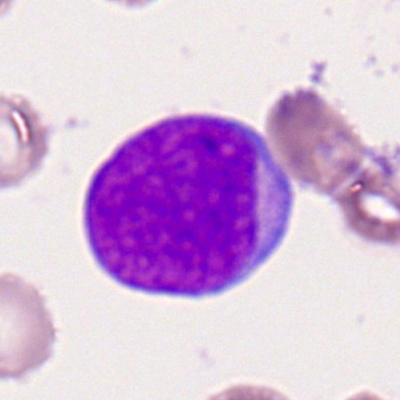
The cell is myeloblast.